Bone marrow aspirate smear.
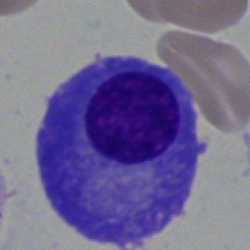
Morphology consistent with a plasma cell.